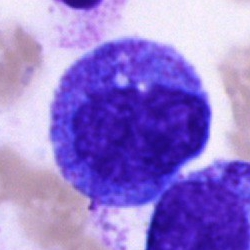Promyelocyte.